Pappenheim-stained; bone marrow aspirate smear: 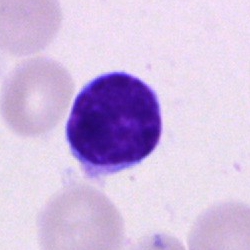

Q: What is the morphological classification of this cell?
A: This is a lymphocyte.